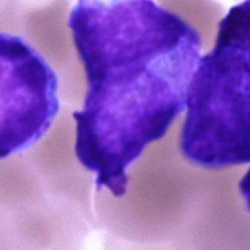Specimen: bone marrow aspirate smear.
Cell type: blast cell.